Bone marrow aspirate smear; 40× oil immersion — 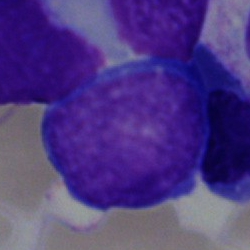The morphological class is blast.